Bone marrow smear.
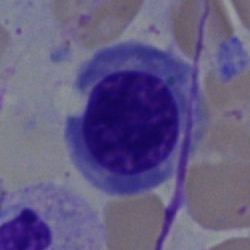

Q: What is the morphological classification of this cell?
A: This is a nucleated red blood cell.